Cropped around one cell. 400×400. Peripheral blood film
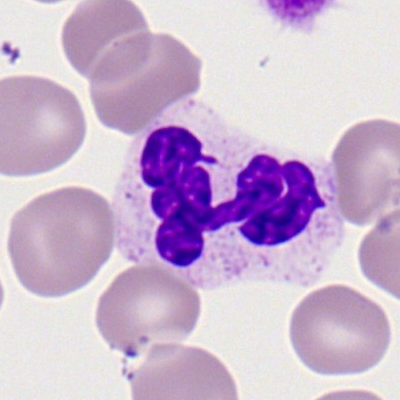Cell = segmented neutrophil.